Single-cell crop. Bone marrow aspirate smear:
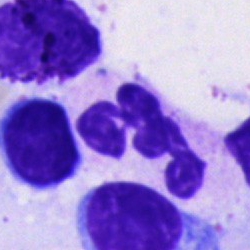

The cell type is segmented neutrophil.